May-Grünwald-Giemsa/Pappenheim stain. Bone marrow smear. Brightfield microscopy, 40× oil immersion:
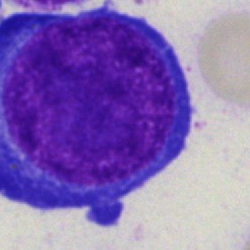 Q: What is shown here?
A: This is a proerythroblast.